Bone marrow aspirate smear
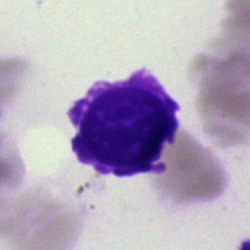Q: What is shown here?
A: Artifact.